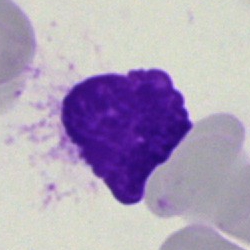Q: What is shown here?
A: Artifact.